Bone marrow aspirate smear. Cropped around one cell
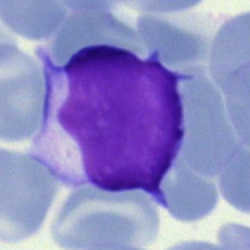Showing an artefact.